Cell of interest centered in the field. Bone marrow aspirate smear.
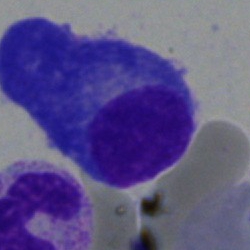 Morphology consistent with a plasmacyte.